Bone marrow aspirate smear · cell of interest centered in the field:
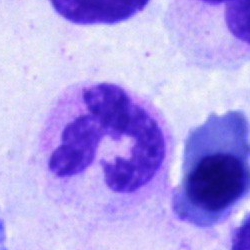
Specimen: bone marrow smear.
Morphological class: polymorphonuclear neutrophil.
Lineage: myeloid.